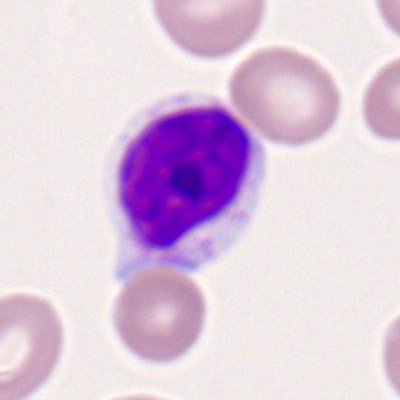 This is a lymphocyte.